Bone marrow smear — 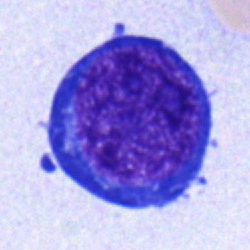Q: What is shown here?
A: It is a pronormoblast.